Bone marrow smear; brightfield microscopy, 40× oil immersion
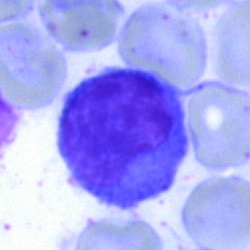
This is a lymphocyte.